Bone marrow aspirate smear — 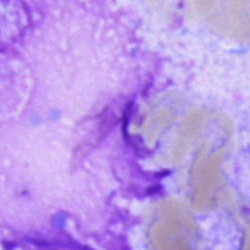

Classification = artefact.